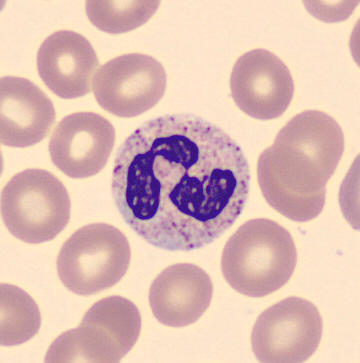
Q: What cell is this?
A: It is a neutrophil (segmented). Peripheral blood smear · 360×363 · MGG-stained.